Romanowsky-type stain. Peripheral blood smear. 100× objective, oil immersion — 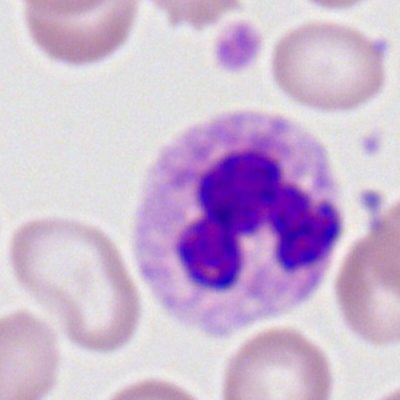Morphological class = polymorphonuclear neutrophil.